Brightfield, 40× oil-immersion objective; bone marrow smear — 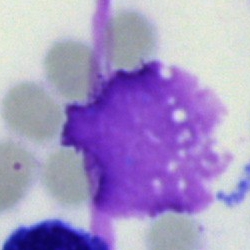 This is an artifact.